Bone marrow smear.
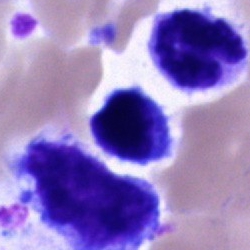

Showing an unidentifiable cell.